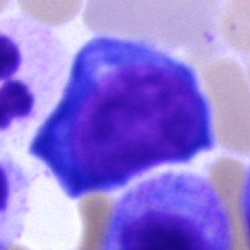The cell type is proerythroblast.